Field centered on one cell. 400×400. Peripheral blood smear.
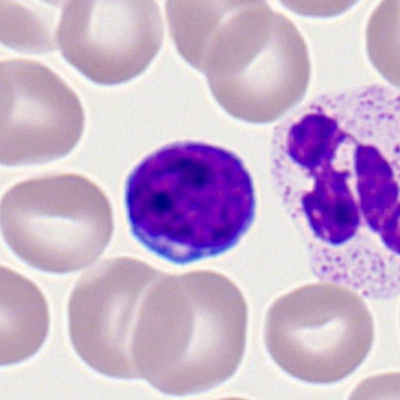 A lymphocyte.